250×250 px; brightfield, 40× oil-immersion objective; bone marrow aspirate smear
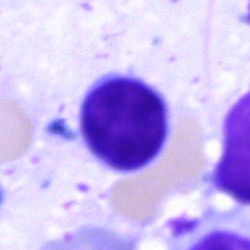

Q: What cell is this?
A: It is a lymphocyte.